Bone marrow smear: 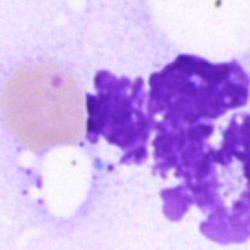 The cell shown is an artifact.